Bone marrow smear. 250×250 px
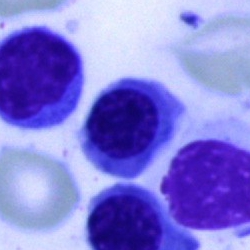

An erythroblast.